Bone marrow aspirate smear — 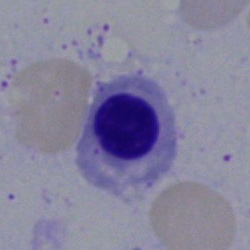
A nucleated red cell.